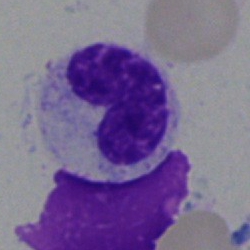A band neutrophil.